Bone marrow aspirate smear:
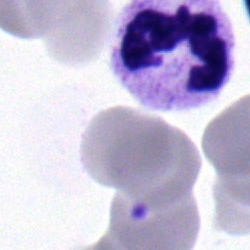
Showing a segmented neutrophil.